Brightfield, 40× oil-immersion objective · bone marrow aspirate smear · MGG-stained:
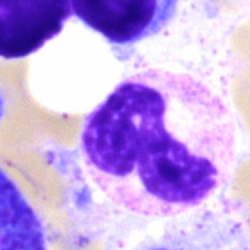 Morphology — polymorphonuclear neutrophil.